Bone marrow aspirate smear:
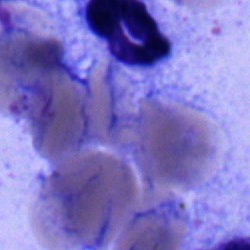

The cell shown is a segmented neutrophil.